Bone marrow aspirate smear. Cell of interest centered in the field
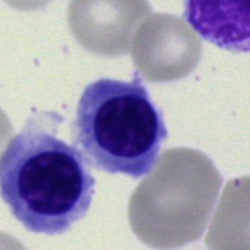
Cell type — normoblast.